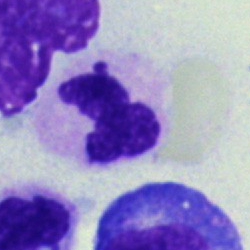 Morphological class = polymorphonuclear neutrophil.